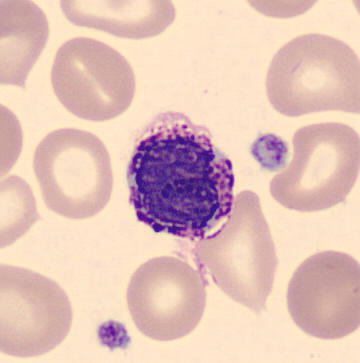 The cell shown is a basophil.
Preparation: 360 by 363 pixels; peripheral blood smear.